Bone marrow aspirate smear.
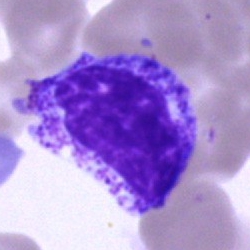Showing a myelocyte.